Image size 250×250 · bone marrow aspirate smear.
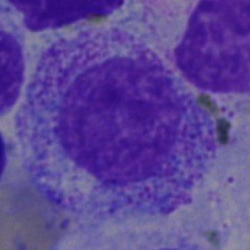 The classification is myelocyte.